Bone marrow smear
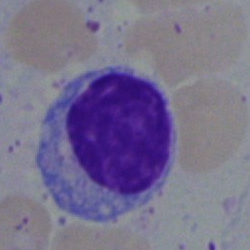

Lymphocyte.